Bone marrow aspirate smear. MGG-stained: 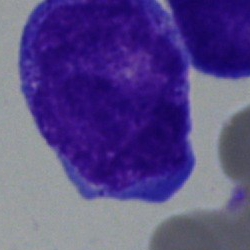Specimen: bone marrow aspirate smear.
Classification: blast cell.